40× objective, oil immersion; image size 250×250; bone marrow aspirate smear — 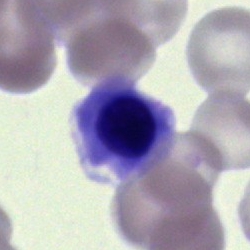

Q: What is the morphological classification of this cell?
A: This is an erythroblast.